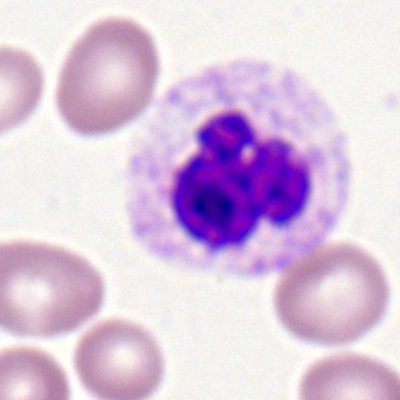Specimen: peripheral blood film.
Classification: segmented neutrophil.
Lineage: myeloid.